Bone marrow smear — 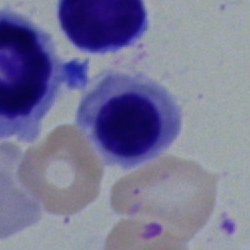 Showing a nucleated red cell.